Bone marrow aspirate smear. Brightfield, 40× oil-immersion objective
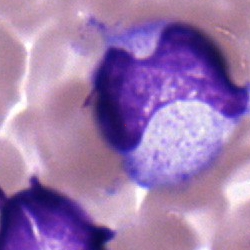
Morphology consistent with a segmented neutrophil.